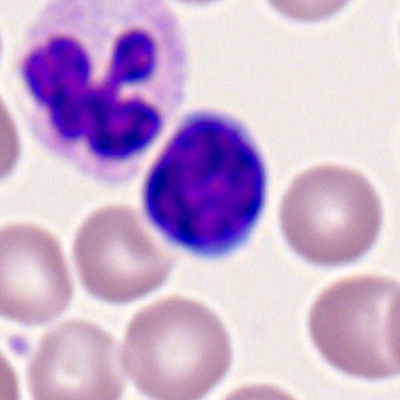 The cell shown is a lymphocyte.